Bone marrow smear · Pappenheim-stained:
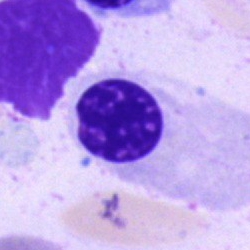 Q: Identify the cell.
A: This is a nucleated red blood cell.